Pappenheim-stained; bone marrow aspirate smear; brightfield, 40× oil-immersion objective: 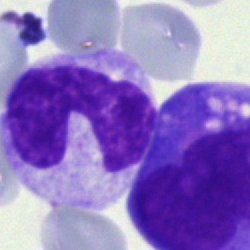 The cell shown is a band-form neutrophil.